250 by 250 pixels. Bone marrow aspirate smear. May-Grünwald-Giemsa stain — 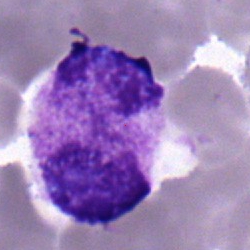
Specimen: bone marrow aspirate smear.
Morphological class: polymorphonuclear neutrophil.